Peripheral blood film — 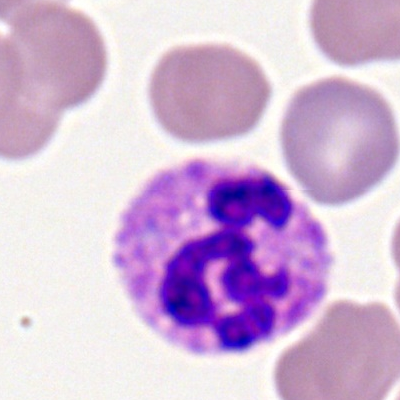Specimen: peripheral blood smear.
Cell type: neutrophil (segmented).
Lineage: myeloid.